Bone marrow aspirate smear:
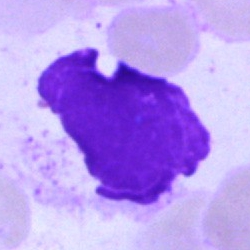Specimen: bone marrow aspirate smear.
Cell type: artifact.